Cell of interest centered in the field. Bone marrow aspirate smear
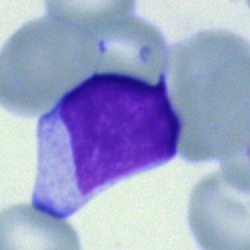
This is a lymphocyte.